250 by 250 pixels; bone marrow aspirate smear — 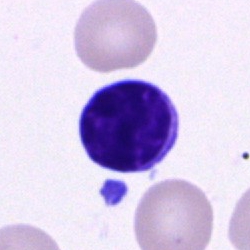

The classification is lymphocyte.